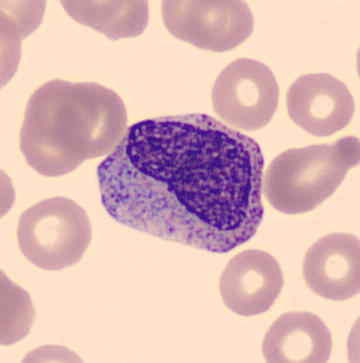
Acquisition: Cell of interest centered in the field; CellaVision DM96 digital cell image; peripheral blood smear.

Classification = myelocyte.